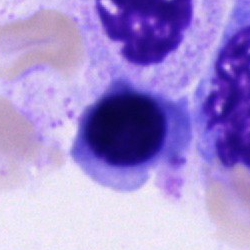
Q: What is the morphological classification of this cell?
A: This is a nucleated red cell.